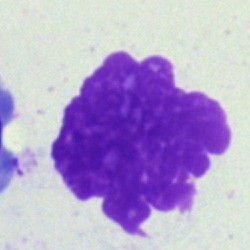 The cell is artefact.